Peripheral blood film:
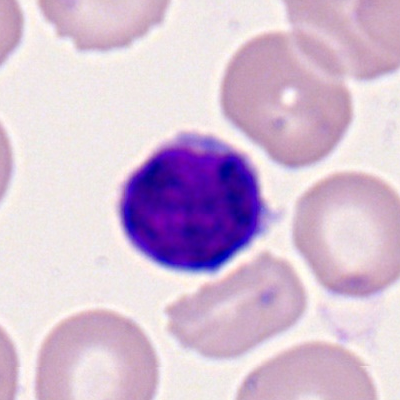

Cell = typical lymphocyte.